Peripheral blood smear — 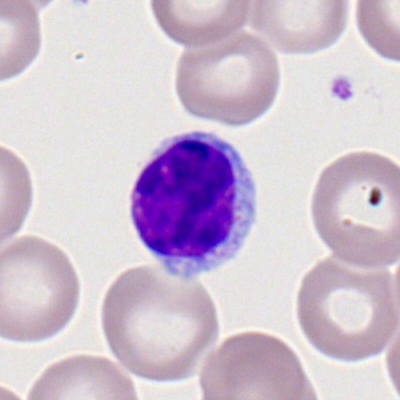The classification is typical lymphocyte.